Bone marrow aspirate smear.
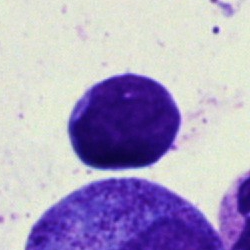 Cell type: lymphocyte.